Bone marrow smear — 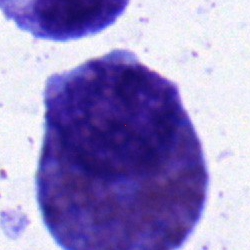

Cell at the center identified as an eosinophil.